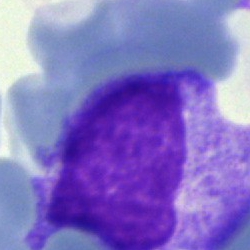The morphological class is myelocyte.